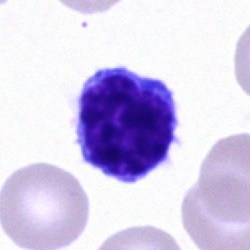Lymphocyte.